Field centered on one cell · peripheral blood smear
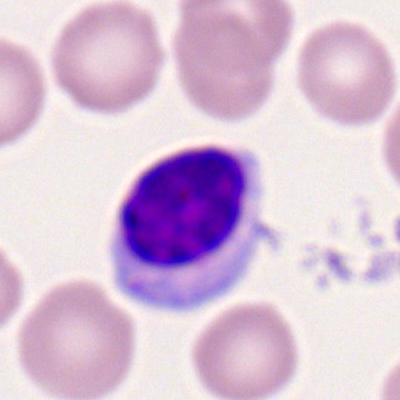
Q: Identify the cell.
A: Lymphocyte.